Bone marrow aspirate smear.
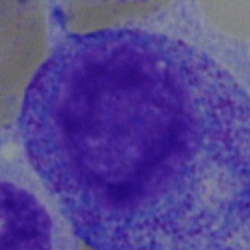
Morphology consistent with a promyelocyte.